Bone marrow aspirate smear — 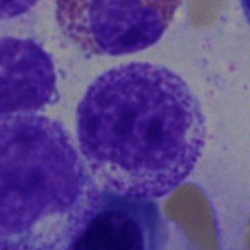The cell is myelocyte.